Bone marrow aspirate smear.
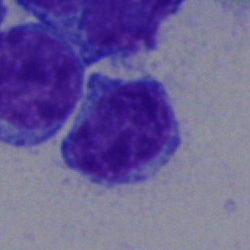

Morphological class = lymphocyte.